Bone marrow aspirate smear: 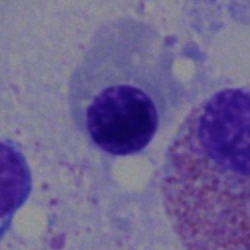 The cell shown is a normoblast.